40× oil immersion; MGG-stained; bone marrow aspirate smear: 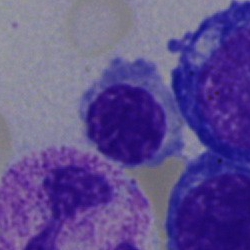 Specimen: bone marrow aspirate smear.
Classification: normoblast.
Lineage: erythroid.